Bone marrow aspirate smear · 40× objective, oil immersion: 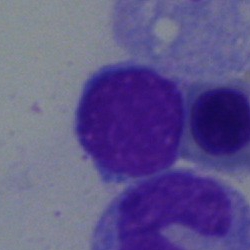Morphology — lymphocyte.